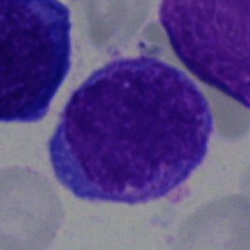{"cell_type": "promyelocyte", "lineage": "myeloid"}